Field centered on one cell · bone marrow aspirate smear · 40× objective, oil immersion
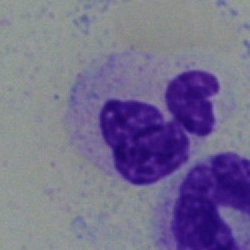

Q: What type of cell is this?
A: A neutrophil (segmented).